Bone marrow smear.
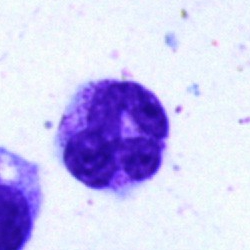 Impression → segmented neutrophil.